250×250 px · MGG-stained · bone marrow smear — 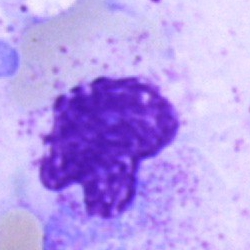

Q: What is shown here?
A: This is an artefact.